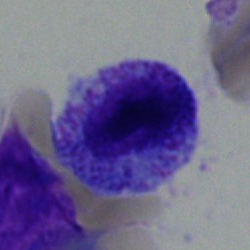 Cell at the center identified as a myelocyte.